Bone marrow smear.
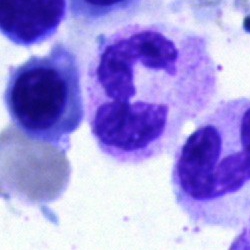
This is a neutrophil (segmented).